250×250 px · bone marrow aspirate smear.
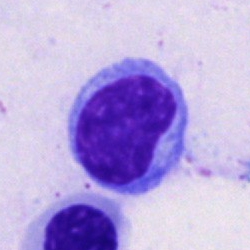Cell = lymphocyte.